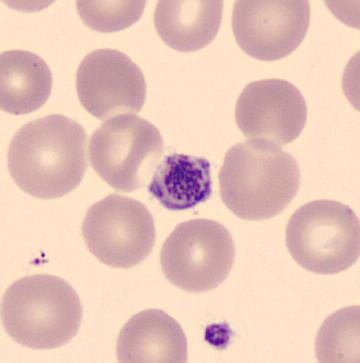 Peripheral blood film · CellaVision DM96 · image size 360×363. Showing a platelet (thrombocyte).